Bone marrow aspirate smear: 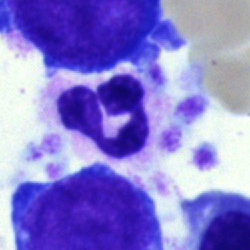
Polymorphonuclear neutrophil.